Bone marrow aspirate smear.
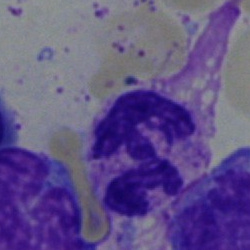
Q: What is shown here?
A: This is a segmented neutrophil.